Bone marrow aspirate smear · 250 by 250 pixels · brightfield, 40× oil-immersion objective
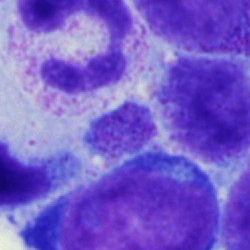

Impression → unidentifiable cell.